Bone marrow aspirate smear: 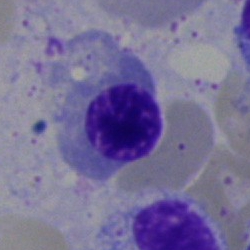 Q: What cell is this?
A: This is a nucleated red cell.